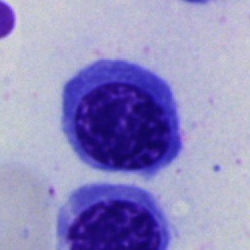 An erythroblast on a bone marrow smear.